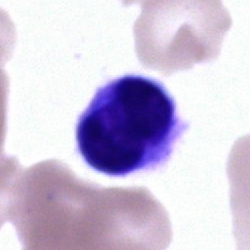Q: What is shown here?
A: A lymphocyte.